Bone marrow smear
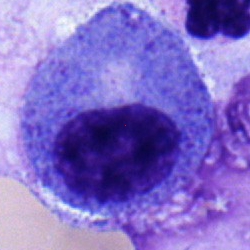This is a progranulocyte.